Peripheral blood smear. Field centered on one cell
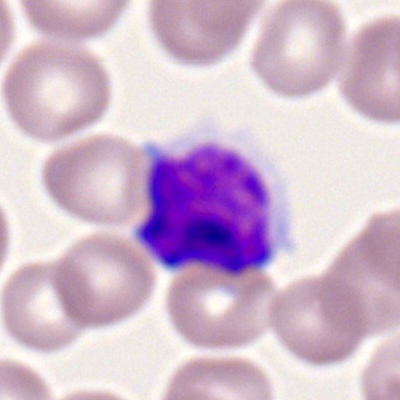

Q: Identify the cell.
A: This is a typical lymphocyte.